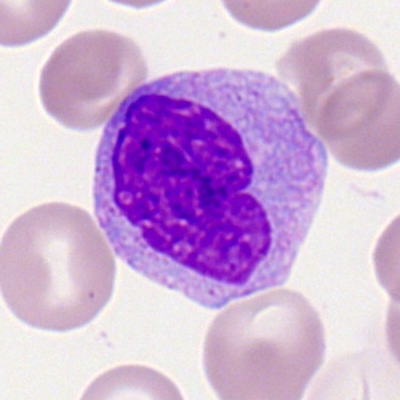

Specimen: peripheral blood smear.
Classification: monocyte.
Lineage: myeloid.